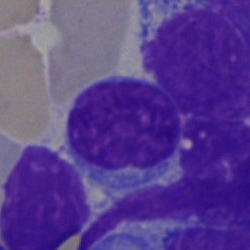 The cell shown is a lymphocyte.